May-Grünwald-Giemsa stain. Bone marrow smear. 40× objective, oil immersion:
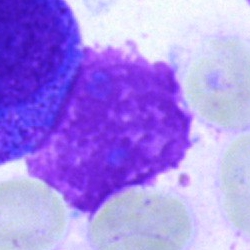
Classification = artifact.